Bone marrow smear.
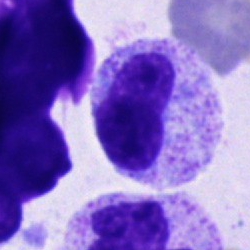

Morphology consistent with a metamyelocyte.